Bone marrow aspirate smear — 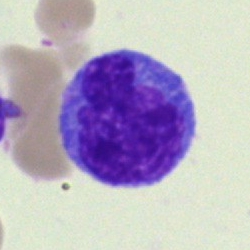 Q: What cell is this?
A: A monocyte.